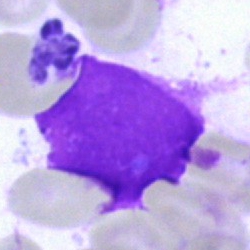{"cell_type": "artefact"}